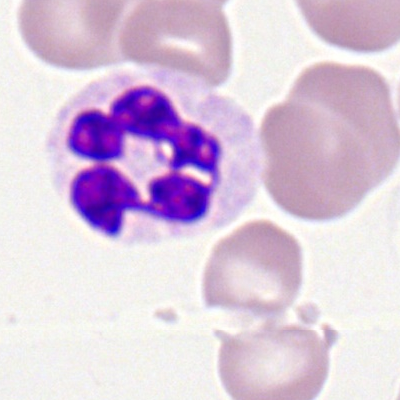
Q: Identify the cell.
A: This is a neutrophil (segmented).